Bone marrow aspirate smear — 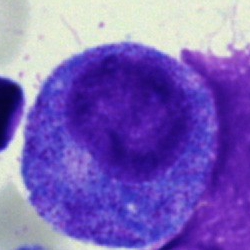Q: What cell is this?
A: It is a progranulocyte.